May-Grünwald-Giemsa stain; bone marrow aspirate smear.
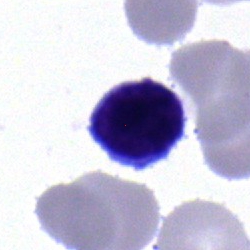 Impression — lymphocyte.